Peripheral blood smear
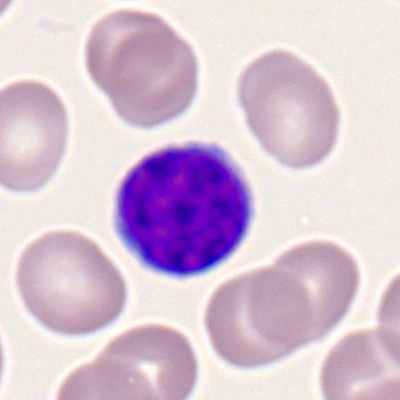 A lymphocyte.